Brightfield microscopy, 40× oil immersion · MGG-stained · bone marrow smear — 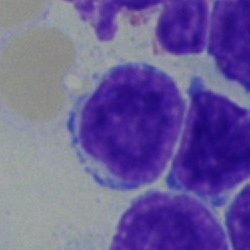 Morphology — lymphocyte.